Bone marrow aspirate smear. 250×250:
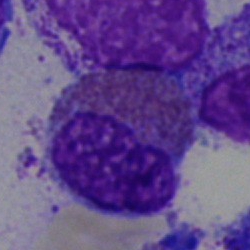

The cell shown is an eosinophilic granulocyte.